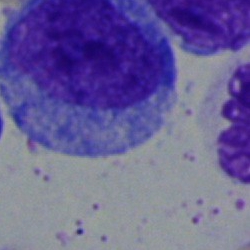
Specimen: bone marrow aspirate smear.
Cell type: progranulocyte.
Lineage: myeloid.